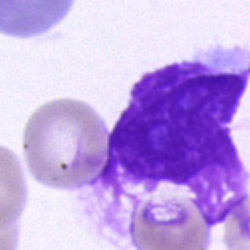
Morphology consistent with an artifact.